Brightfield, 100× oil-immersion objective · peripheral blood smear
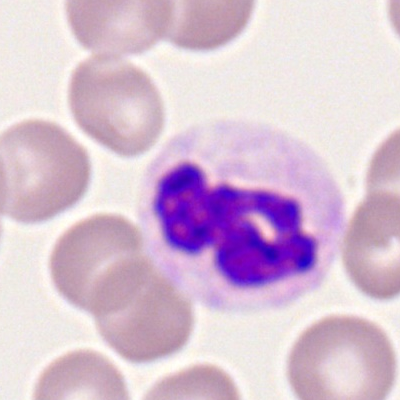

This is a polymorphonuclear neutrophil.